Peripheral blood film
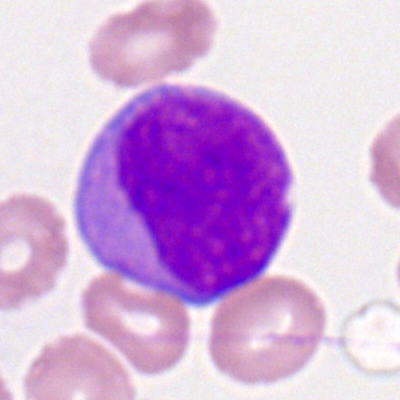 A myeloid blast.